Bone marrow aspirate smear; Pappenheim-stained
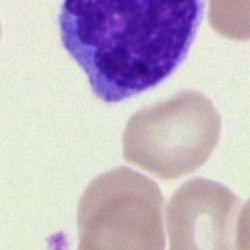
Specimen: bone marrow smear.
Classification: unidentifiable cell.